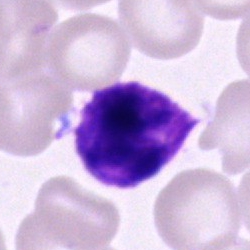Morphological class = basophilic granulocyte.